May-Grünwald-Giemsa stain · bone marrow aspirate smear.
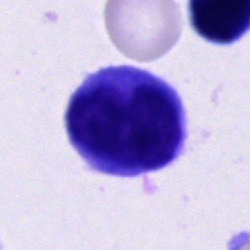
An unidentifiable cell.